Bone marrow smear
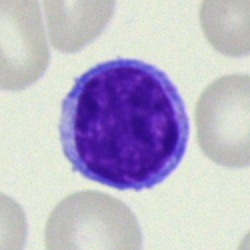

The cell type is lymphocyte.